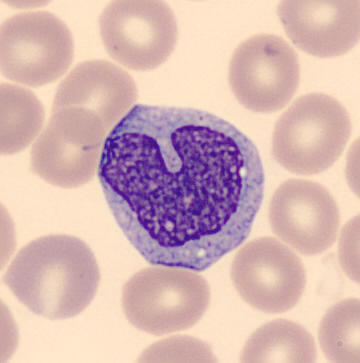 Morphology — monocyte.
Peripheral blood film. Image size 360×363.